May-Grünwald-Giemsa stain. Bone marrow aspirate smear. Brightfield, 40× oil-immersion objective
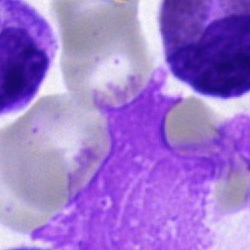
Q: What is shown here?
A: It is an artifact.